Bone marrow smear
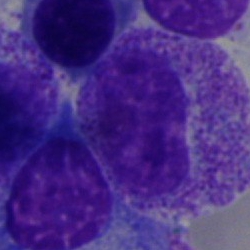

Impression → metamyelocyte.